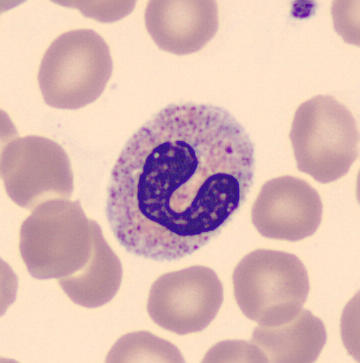 Peripheral blood smear. Showing a neutrophil (band).